Bone marrow smear · May-Grünwald-Giemsa/Pappenheim stain.
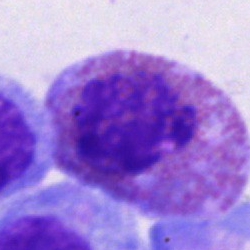 Showing an eosinophilic granulocyte.